Brightfield microscopy, 40× oil immersion. Bone marrow aspirate smear — 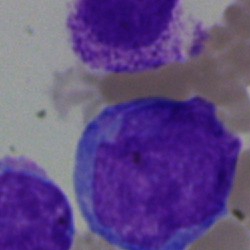
This is a blast.